Bone marrow smear:
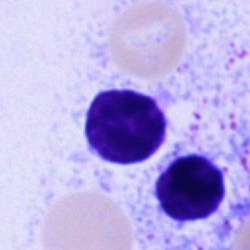The cell shown is a lymphocyte.